Brightfield microscopy, 40× oil immersion; bone marrow aspirate smear; field centered on one cell:
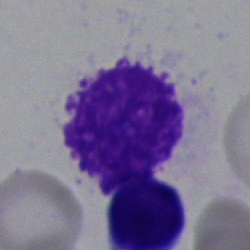

Specimen: bone marrow smear.
Morphological class: artifact.